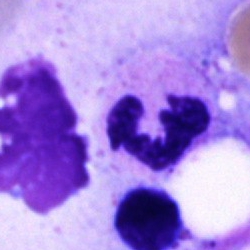
A polymorphonuclear neutrophil.